Bone marrow aspirate smear:
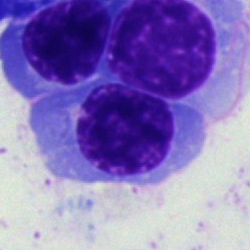
This is a nucleated red cell.